Image size 250×250 · bone marrow smear.
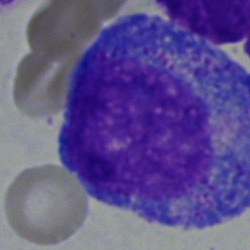
Q: What type of cell is this?
A: It is a promyelocyte.